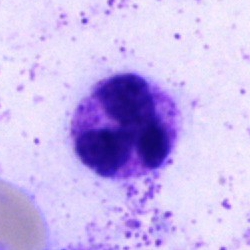 Morphology — neutrophil (segmented).